May-Grünwald-Giemsa stain · bone marrow smear.
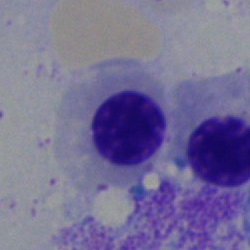

Morphology consistent with a nucleated red blood cell.